Bone marrow smear; cropped around one cell.
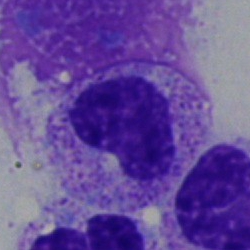 Classification — metamyelocyte.